Bone marrow aspirate smear.
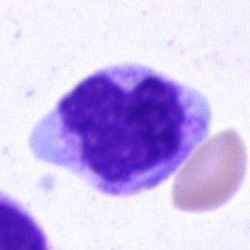

Showing a monocyte.